Bone marrow aspirate smear:
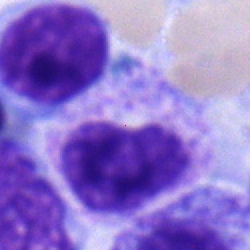Q: What cell is this?
A: It is a metamyelocyte.